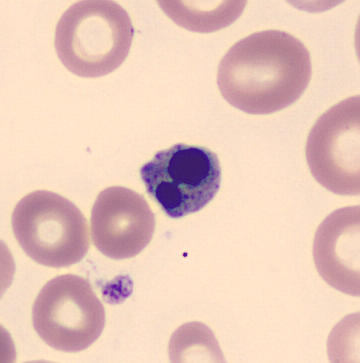Morphology consistent with a nucleated red blood cell.
Preparation: Peripheral blood film; 360 by 363 pixels.